250×250 px · bone marrow smear: 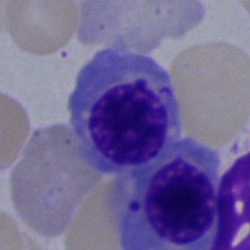Specimen: bone marrow aspirate smear.
Morphological class: erythroblast.
Lineage: erythroid.